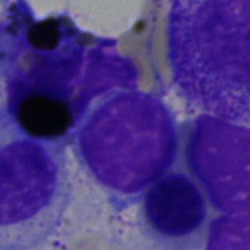 Impression — lymphocyte.